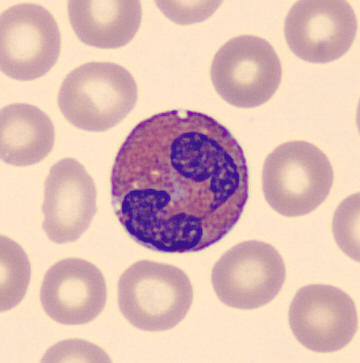

Acquisition: Peripheral blood smear · CellaVision DM96 · cropped around one cell. Cell = eosinophil.